Cropped around one cell · bone marrow aspirate smear.
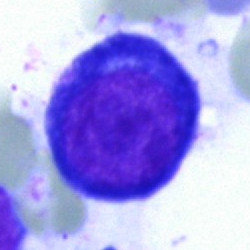Cell at the center identified as a normoblast.